Bone marrow smear.
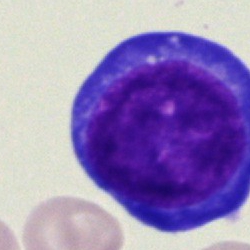
Morphology consistent with a proerythroblast.